Bone marrow smear · field centered on one cell:
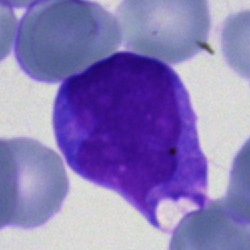

Blast.